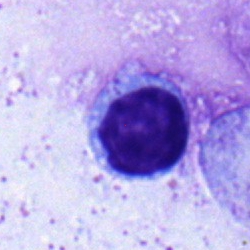
{"cell_type": "lymphocyte"}